40× oil immersion · bone marrow aspirate smear: 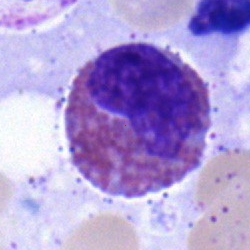
The cell shown is an eosinophilic granulocyte.